Peripheral blood smear. Brightfield, 100× oil-immersion objective. 400×400 px — 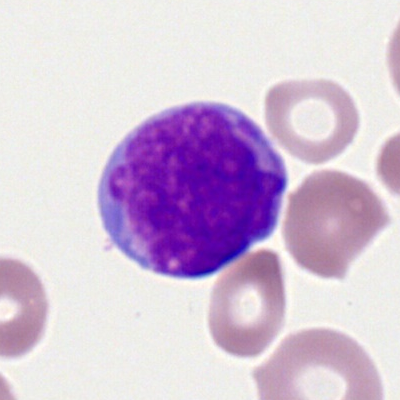
Morphological class = myeloblast.